Bone marrow aspirate smear
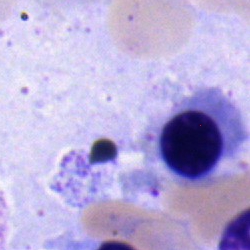Specimen: bone marrow smear.
Classification: erythroblast.